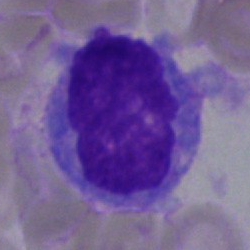
Cell — progranulocyte.